Bone marrow smear — 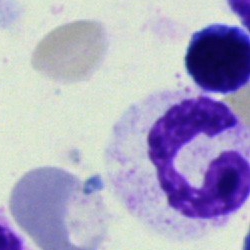Cell at the center identified as a neutrophil (segmented).